Bone marrow aspirate smear. Image size 250×250
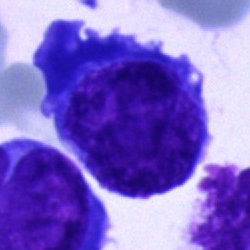
Cell type: blast.